Bone marrow aspirate smear. Cropped around one cell. Brightfield, 40× oil-immersion objective:
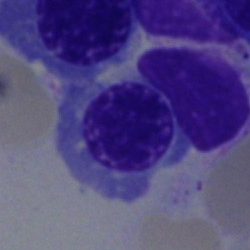Impression → nucleated red cell.